May-Grünwald-Giemsa/Pappenheim stain · bone marrow aspirate smear — 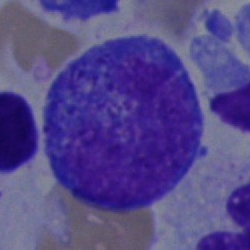
Cell: promyelocyte.